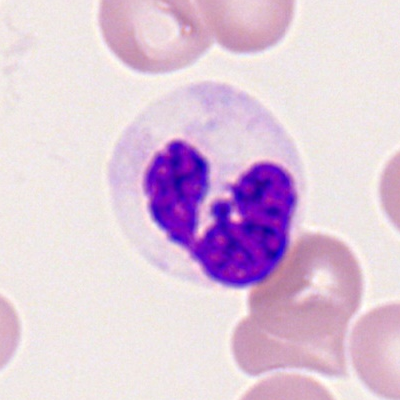 The cell shown is a neutrophil (segmented).